Automated cell imaging (CellaVision DM96). Cell of interest centered in the field. Peripheral blood film
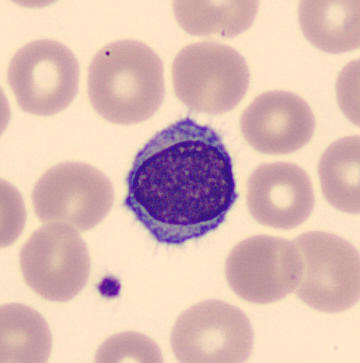Q: Identify the cell.
A: This is a lymphocyte.